250×250; single-cell crop; bone marrow aspirate smear: 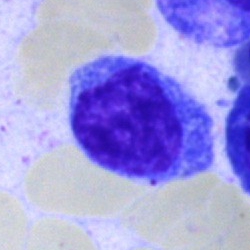
Cell = lymphocyte.